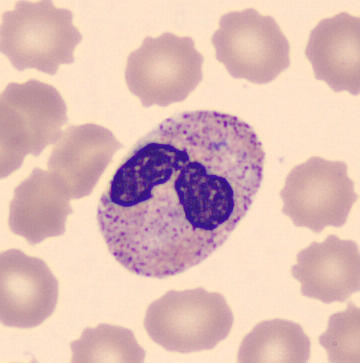 Acquisition: Peripheral blood smear. The morphological class is polymorphonuclear neutrophil.